Bone marrow aspirate smear; single-cell crop:
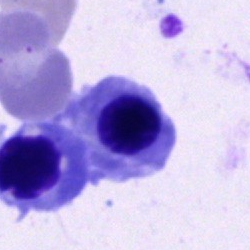The cell shown is an erythroblast.